Bone marrow aspirate smear.
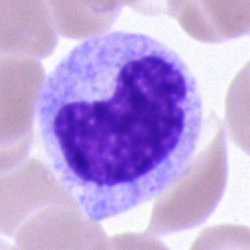

The cell shown is a metamyelocyte.